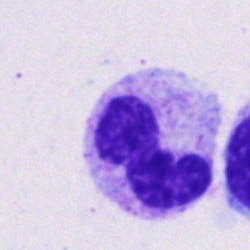Q: Identify the cell.
A: Polymorphonuclear neutrophil.